Bone marrow smear:
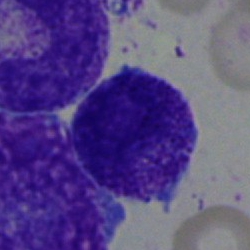 Myelocyte.